Peripheral blood film
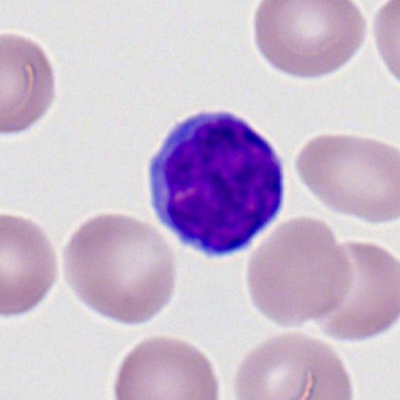

{"cell_type": "typical lymphocyte", "lineage": "lymphoid"}